Bone marrow aspirate smear:
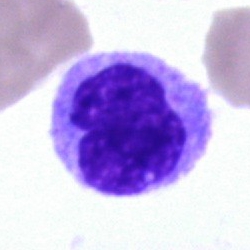

This is a monocyte.